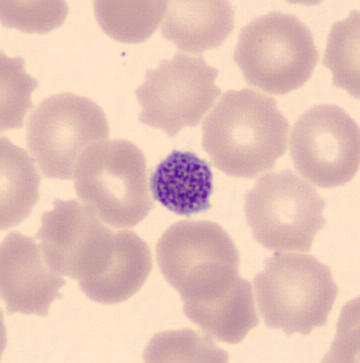Acquisition: Peripheral blood smear.
The classification is platelet (thrombocyte).